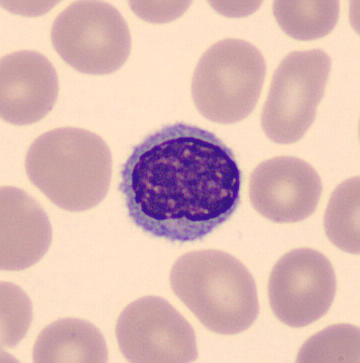
Acquisition: May-Grünwald-Giemsa-stained. Peripheral blood smear.
Showing a lymphocyte.